Bone marrow smear: 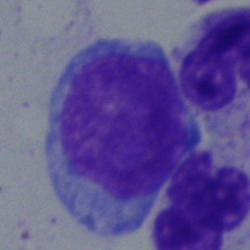 Blast.